Brightfield, 40× oil-immersion objective; bone marrow aspirate smear
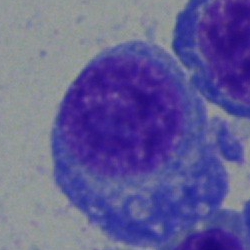

The cell shown is a plasmacyte.